May-Grünwald-Giemsa stain; bone marrow smear.
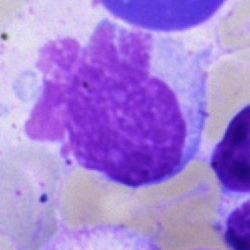Showing an artifact.